Bone marrow aspirate smear: 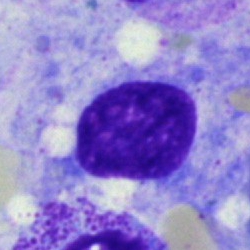Impression — artefact.